Bone marrow smear
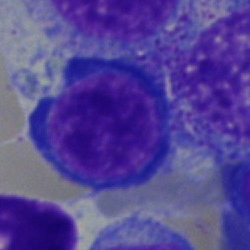

A pronormoblast.